Pappenheim-stained; bone marrow smear: 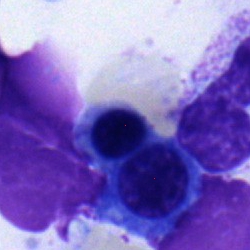

Showing an erythroblast.